400×400 px · peripheral blood film · single-cell crop: 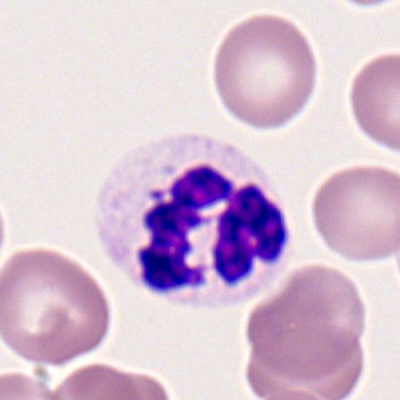

Cell at the center identified as a neutrophil (segmented).